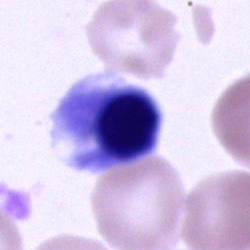
Impression — nucleated red cell.